250×250 px; bone marrow aspirate smear.
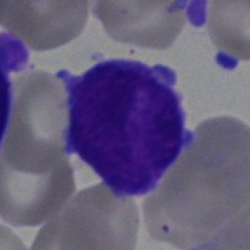
Cell at the center identified as a blast.